40× oil immersion; bone marrow smear — 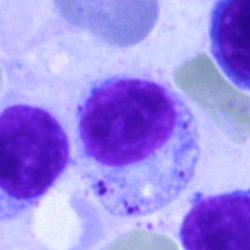 Specimen: bone marrow aspirate smear.
Cell type: lymphocyte.
Lineage: lymphoid.